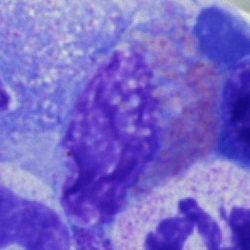 Impression — eosinophilic granulocyte.